Bone marrow aspirate smear. Image size 250×250 — 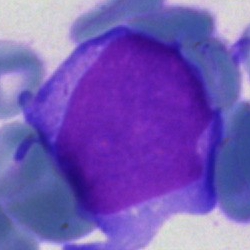

Morphological class = blast.